Bone marrow aspirate smear — 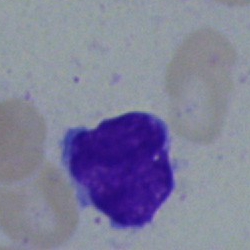 Specimen: bone marrow smear.
Cell type: lymphocyte.
Lineage: lymphoid.